Field centered on one cell · bone marrow aspirate smear:
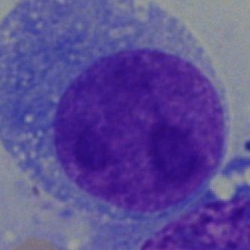 A blast.